Bone marrow smear:
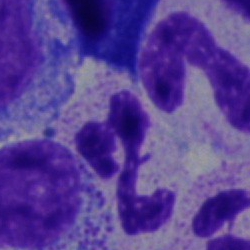The cell shown is a polymorphonuclear neutrophil.